Bone marrow aspirate smear: 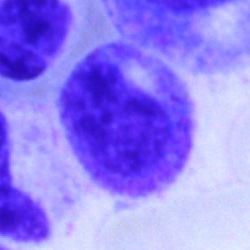The cell is myelocyte.